Image size 250×250. Bone marrow smear.
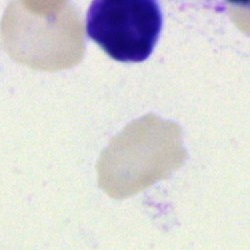
Specimen: bone marrow aspirate smear.
Classification: myelocyte.
Lineage: myeloid.